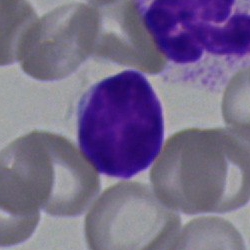Cell type = lymphocyte.